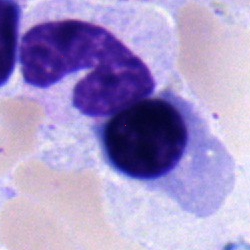Showing a nucleated red cell.